Image size 250×250. Bone marrow aspirate smear. Cell of interest centered in the field
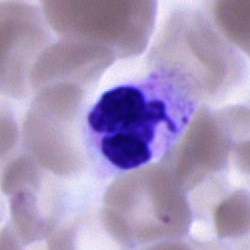
Q: What is the morphological classification of this cell?
A: This is a neutrophil (segmented).